Bone marrow smear — 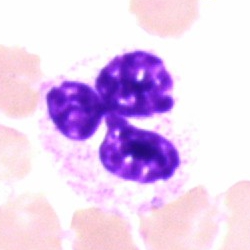 Classification: polymorphonuclear neutrophil.